Bone marrow smear; 40× objective, oil immersion.
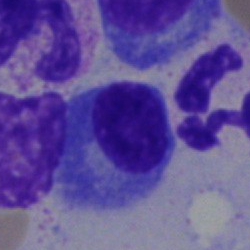

A plasmacyte.